Bone marrow aspirate smear: 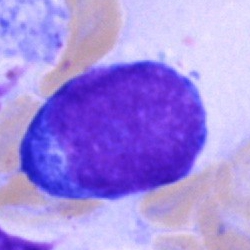

Progranulocyte.